Bone marrow smear:
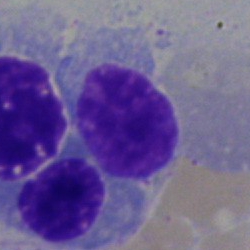The cell is lymphocyte.